May-Grünwald-Giemsa stain · bone marrow smear.
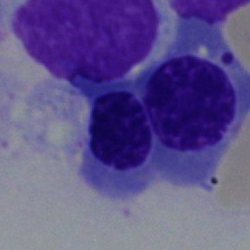

Cell type — nucleated red cell.